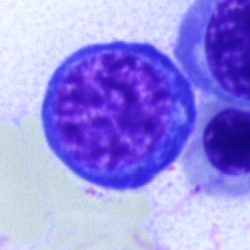
Morphology consistent with a nucleated red cell.